Peripheral blood film · image size 400×400 — 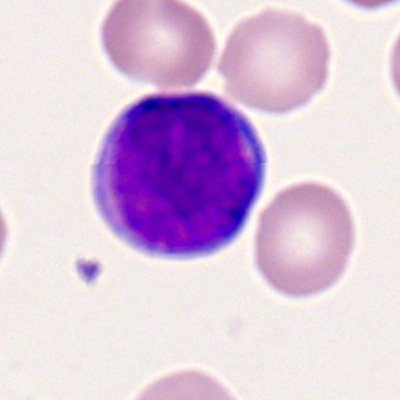

Cell type — myeloid blast.